Image size 250×250. Bone marrow smear. Brightfield, 40× oil-immersion objective:
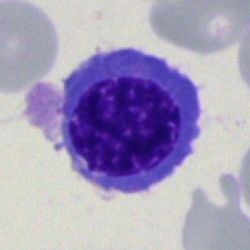 Q: Which cell type is shown here?
A: This is an erythroblast.